Bone marrow smear
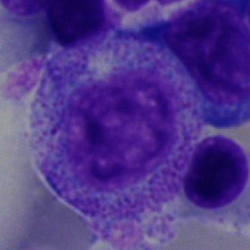 Impression → myelocyte.